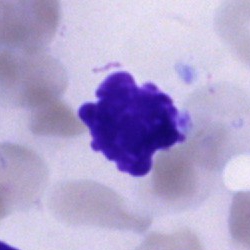
Q: What is shown here?
A: Artifact.